Bone marrow aspirate smear · 40× objective, oil immersion · May-Grünwald-Giemsa stain — 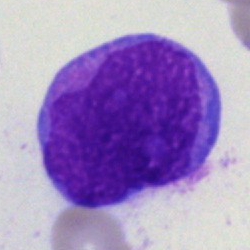

A blast cell.